Bone marrow smear. 250×250 px. May-Grünwald-Giemsa stain:
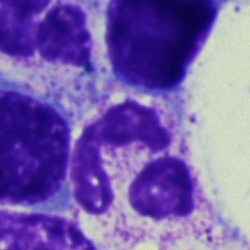Cell at the center identified as a neutrophil (segmented).